Field centered on one cell. Brightfield, 40× oil-immersion objective. Bone marrow aspirate smear — 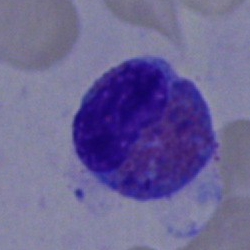This is an eosinophilic granulocyte.